Bone marrow aspirate smear. Single-cell crop.
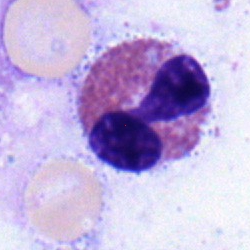Morphology consistent with an eosinophil.